Peripheral blood smear
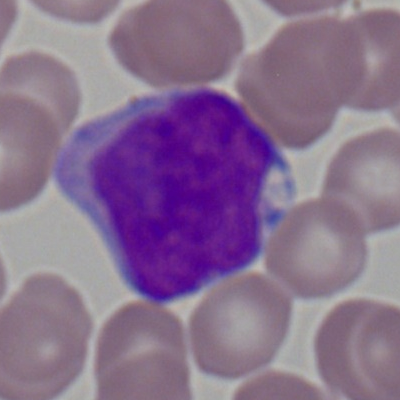Impression → myeloblast.